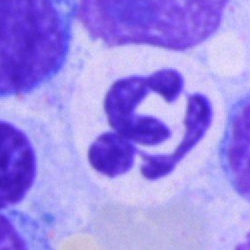 Q: What is the morphological classification of this cell?
A: This is a polymorphonuclear neutrophil.